Bone marrow smear: 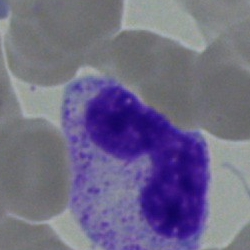

Specimen: bone marrow smear.
Cell: band neutrophil.
Lineage: myeloid.